MGG-stained · image size 250×250 · bone marrow aspirate smear — 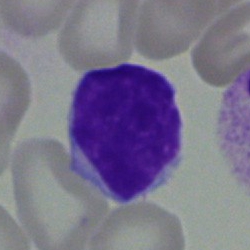
Specimen: bone marrow aspirate smear.
Morphological class: lymphocyte.